Bone marrow smear:
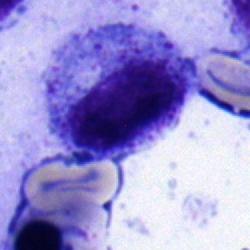
Specimen: bone marrow smear.
Classification: metamyelocyte.
Lineage: myeloid.